Bone marrow aspirate smear
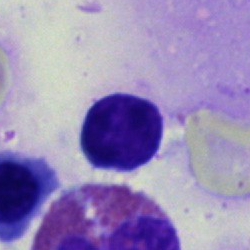

Impression → lymphocyte.